Bone marrow aspirate smear.
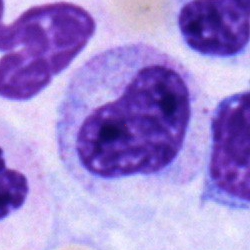Cell — metamyelocyte.